Cropped around one cell; 250×250; bone marrow aspirate smear.
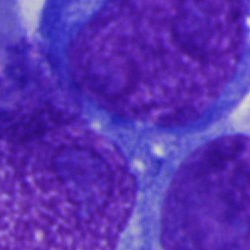

Q: What type of cell is this?
A: Blast.